Peripheral blood smear; CellaVision DM96.
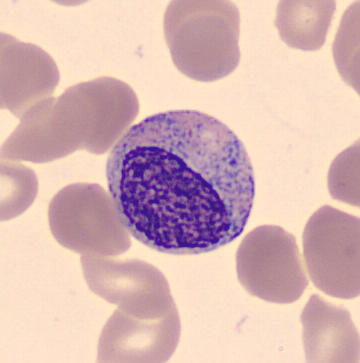

Q: What is this?
A: It is a myelocyte.